Bone marrow aspirate smear.
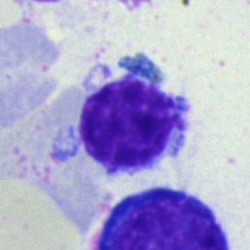 Specimen: bone marrow aspirate smear.
Cell type: lymphocyte.
Lineage: lymphoid.